Bone marrow aspirate smear; MGG-stained
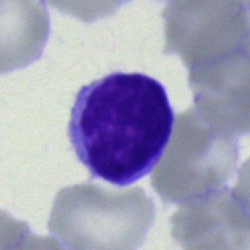Q: Identify the cell.
A: This is a lymphocyte.